Bone marrow aspirate smear — 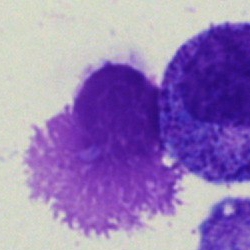

Specimen: bone marrow smear.
Morphological class: artifact.